Peripheral blood film
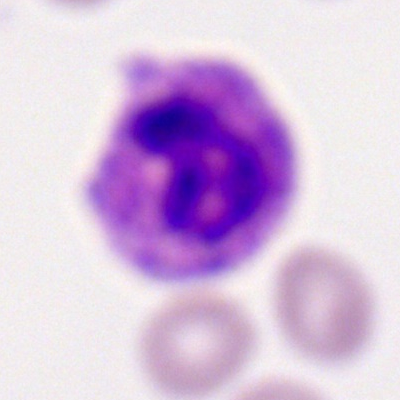

The cell shown is a neutrophil (segmented).